Peripheral blood smear — 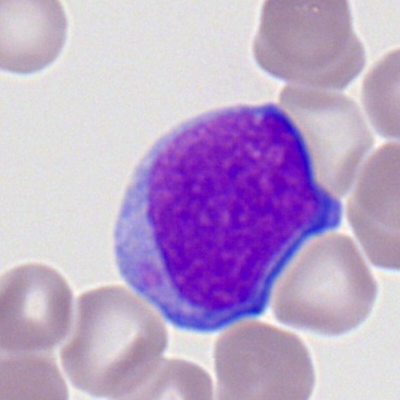
Morphology — myeloblast.